250×250 px; cell of interest centered in the field; bone marrow smear
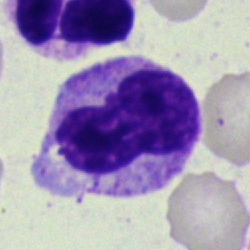 Classification = band-form neutrophil.